Bone marrow smear: 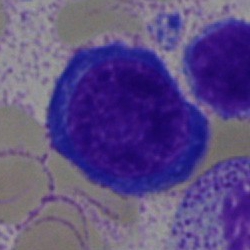 A proerythroblast.